MGG-stained; bone marrow aspirate smear: 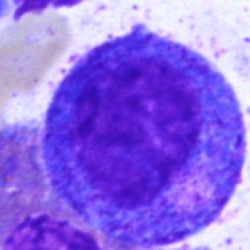
Specimen: bone marrow aspirate smear.
Classification: promyelocyte.
Lineage: myeloid.